Peripheral blood smear.
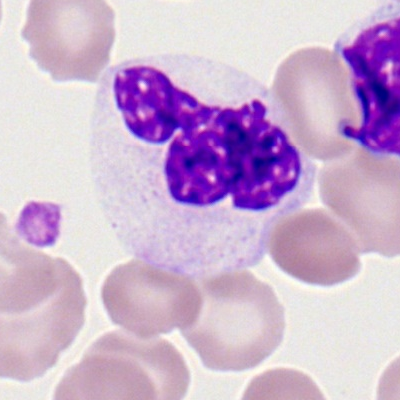{"cell_type": "polymorphonuclear neutrophil"}